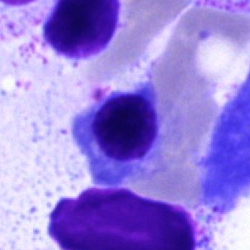
Cell: nucleated red blood cell.